Bone marrow aspirate smear
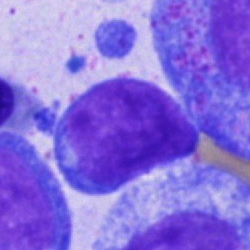Morphological class — blast cell.